May-Grünwald-Giemsa/Pappenheim stain · bone marrow aspirate smear · 40× oil immersion — 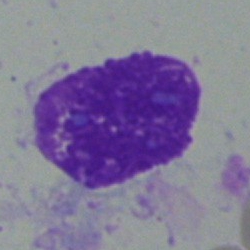Cell — artefact.